Bone marrow smear: 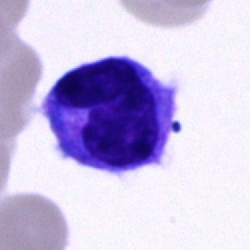
A monocyte.